Field centered on one cell; bone marrow aspirate smear:
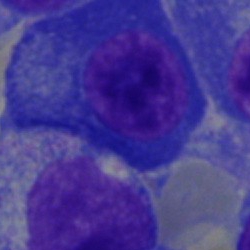

Showing a plasmacyte.